Bone marrow smear. Field centered on one cell. MGG-stained:
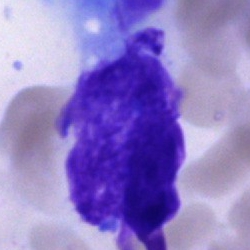

{"cell_type": "artifact"}